Bone marrow aspirate smear — 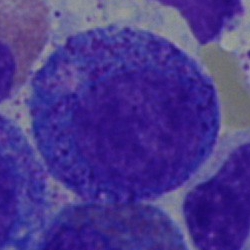

Showing a promyelocyte.